Bone marrow smear. Field centered on one cell.
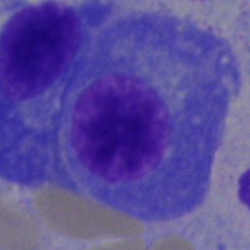 Cell: plasmacyte.